Bone marrow aspirate smear · cell of interest centered in the field
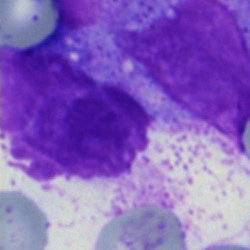 Q: What is shown here?
A: An artifact.